Peripheral blood film.
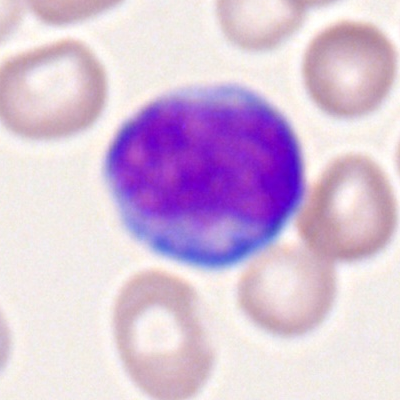 A myeloid blast.